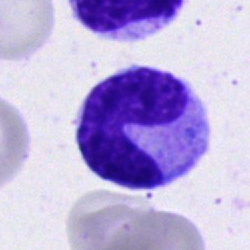A neutrophil (band).